Bone marrow aspirate smear; May-Grünwald-Giemsa/Pappenheim stain:
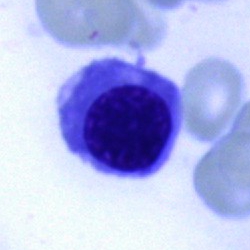Cell = erythroblast.